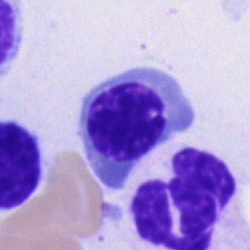

Single-cell crop from a bone marrow smear: nucleated red blood cell.